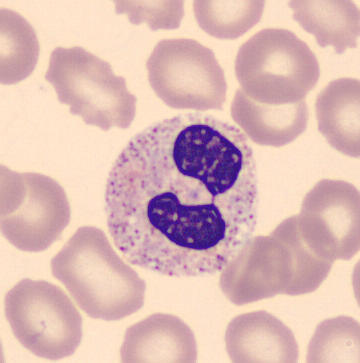
Specimen: peripheral blood film.
Classification: segmented neutrophil.
Image: MGG stain.